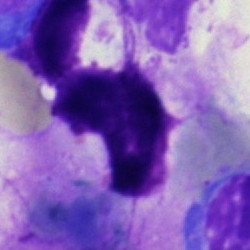 Classification — artefact.